Bone marrow aspirate smear: 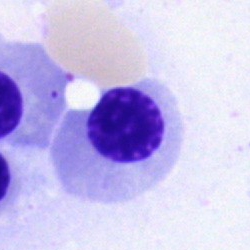

This is a normoblast.